40× oil immersion. Bone marrow aspirate smear:
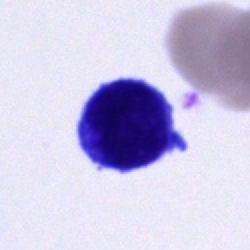Q: What is the morphological classification of this cell?
A: This is an unidentifiable cell.